Bone marrow aspirate smear.
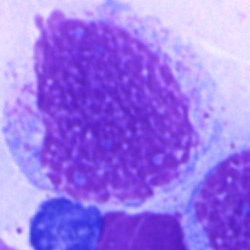
Morphology consistent with an artefact.